Bone marrow smear: 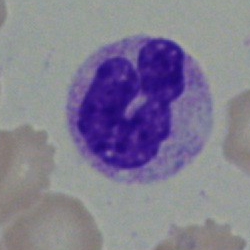

Cell type: polymorphonuclear neutrophil.